Bone marrow smear.
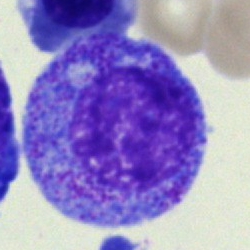Q: What type of cell is this?
A: Myelocyte.